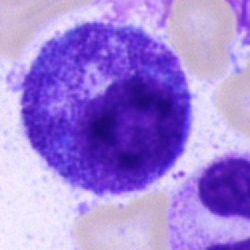
Q: Which cell type is shown here?
A: It is a progranulocyte.